Bone marrow smear — 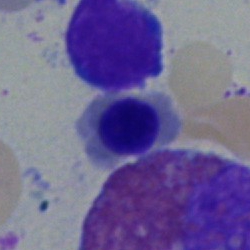 Impression — nucleated red blood cell.